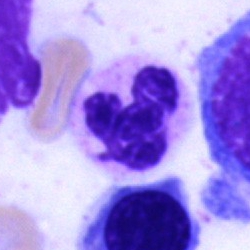

Cell: segmented neutrophil.